Bone marrow smear — 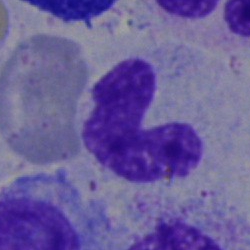

Cell: stab cell.